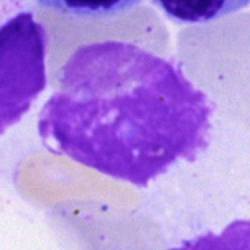 Q: What is shown here?
A: It is an artefact.